250 by 250 pixels · bone marrow aspirate smear.
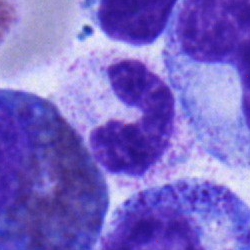 Morphology consistent with a band neutrophil.